May-Grünwald-Giemsa/Pappenheim stain; bone marrow aspirate smear; 250×250 — 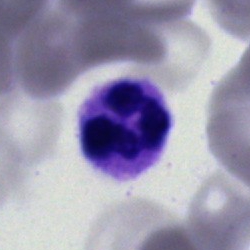

Morphology consistent with a segmented neutrophil.